Bone marrow aspirate smear — 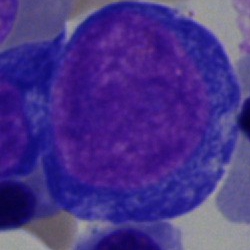
Morphological class — proerythroblast.